Peripheral blood film; brightfield, 100× oil-immersion objective: 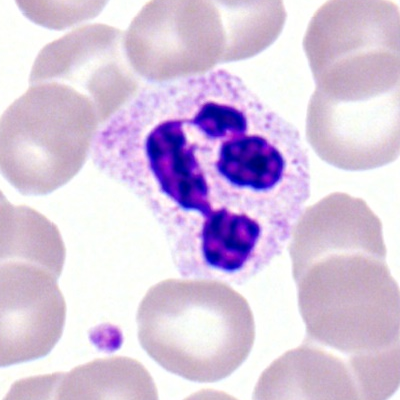Morphology consistent with a polymorphonuclear neutrophil.